Romanowsky-type stain. Peripheral blood smear:
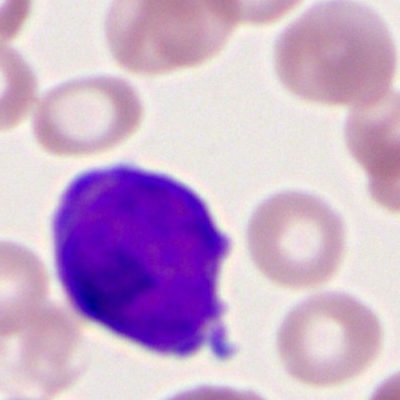 Cell at the center identified as a myeloid blast.